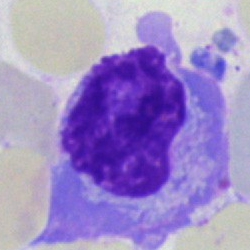Morphological class = plasma cell.